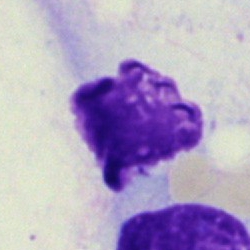

Morphology consistent with an artifact.